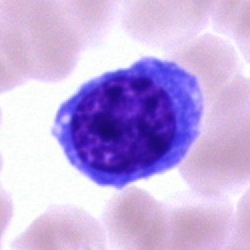Single-cell crop from a bone marrow smear: erythroblast.